Bone marrow aspirate smear — 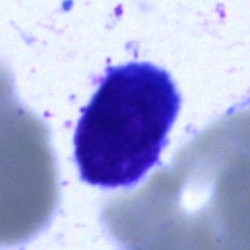

Specimen: bone marrow aspirate smear.
Morphological class: artefact.